May-Grünwald-Giemsa stain · bone marrow smear — 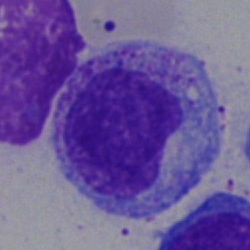

This is a promyelocyte.